Bone marrow smear: 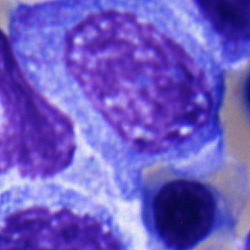
Progranulocyte.